Cropped around one cell. Bone marrow smear
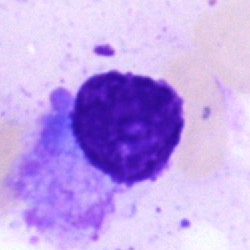 Q: What is shown here?
A: It is an artifact.